Romanowsky-stained. Peripheral blood film. 400×400 — 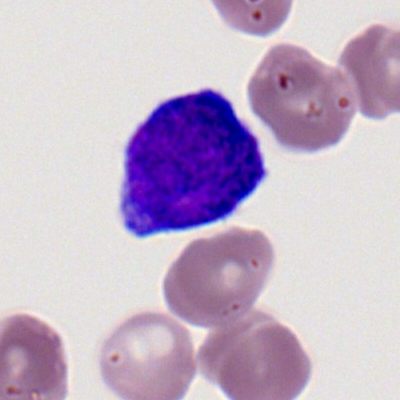
Q: What is the morphological classification of this cell?
A: It is a lymphocyte.